Bone marrow aspirate smear; field centered on one cell; MGG-stained.
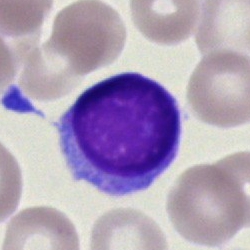{"cell_type": "lymphocyte"}